250×250 px · bone marrow smear · brightfield, 40× oil-immersion objective: 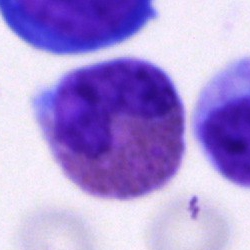 The cell shown is an eosinophilic granulocyte.